Bone marrow aspirate smear. 250×250
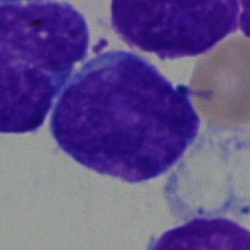 The classification is blast cell.